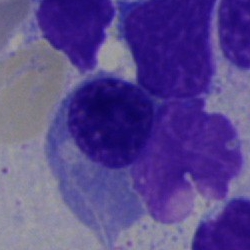 A normoblast on a bone marrow smear.